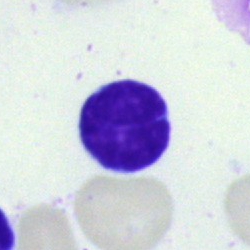Morphology consistent with a lymphocyte.